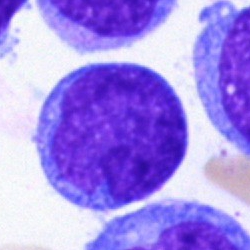 {"cell_type": "blast"}